Field centered on one cell; brightfield, 40× oil-immersion objective; bone marrow aspirate smear.
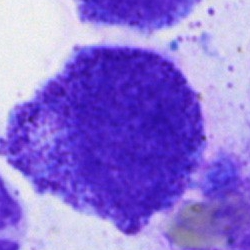 A promyelocyte.